Peripheral blood film:
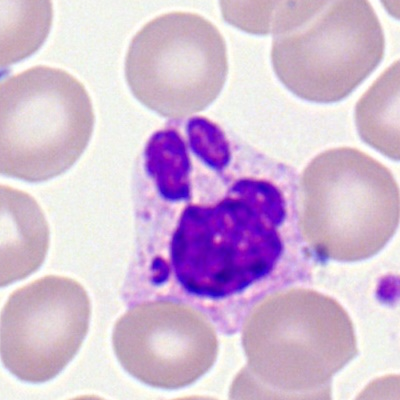 Showing a neutrophil (segmented).